Bone marrow smear
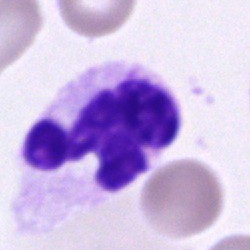

The cell shown is a polymorphonuclear neutrophil.